Bone marrow aspirate smear. Image size 250×250. Single-cell crop — 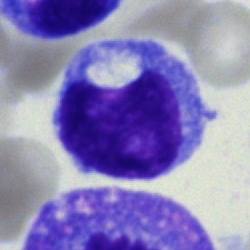
Specimen: bone marrow aspirate smear.
Cell type: blast.